250×250 px. Bone marrow smear: 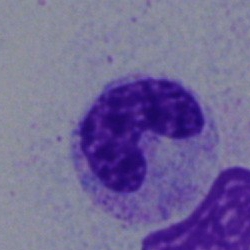

Morphological class: stab cell.